Bone marrow aspirate smear — 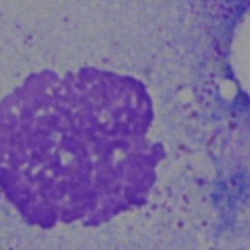Cell type = artifact.